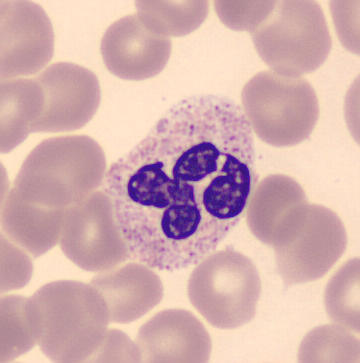Morphology consistent with a neutrophil (segmented).
Peripheral blood film.